Bone marrow smear — 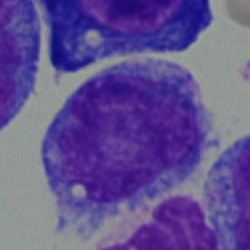A blast.